Bone marrow smear
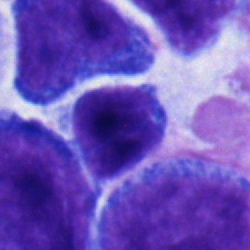Q: What cell is this?
A: It is a lymphocyte.